Cell of interest centered in the field · bone marrow aspirate smear · MGG-stained:
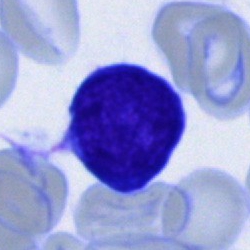 Q: Identify the cell.
A: Lymphocyte.